Bone marrow smear · 250 by 250 pixels:
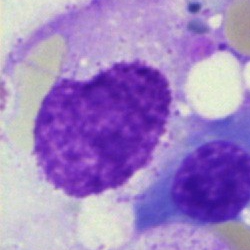
Morphology consistent with an artefact.